Cell of interest centered in the field; brightfield microscopy, 40× oil immersion; bone marrow smear: 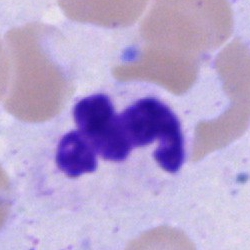

The morphological class is polymorphonuclear neutrophil.